Bone marrow aspirate smear. 40× oil immersion
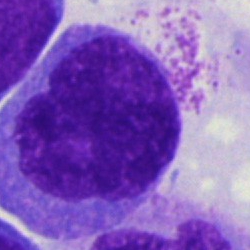 A monocyte.